Bone marrow smear:
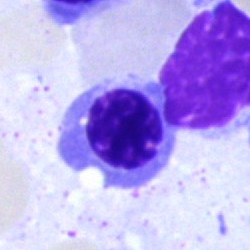Q: What is shown here?
A: This is a nucleated red cell.